MGG-stained. Bone marrow aspirate smear
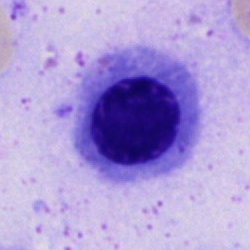
Specimen: bone marrow smear.
Cell type: erythroblast.